Bone marrow aspirate smear. Image size 250×250. Brightfield microscopy, 40× oil immersion.
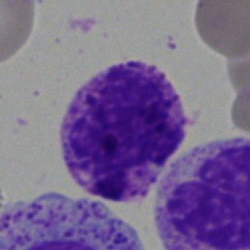
Specimen: bone marrow smear.
Morphological class: basophil.
Lineage: myeloid.